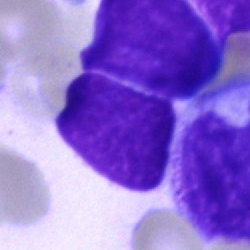 Morphology consistent with a blast.